Bone marrow aspirate smear.
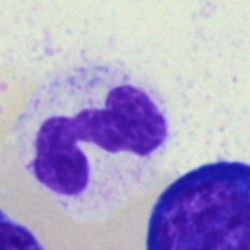 Q: What cell is this?
A: This is a polymorphonuclear neutrophil.